Bone marrow smear — 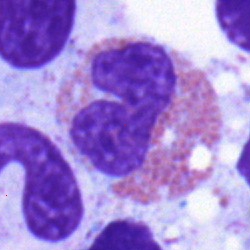

This is an eosinophil.